Bone marrow aspirate smear:
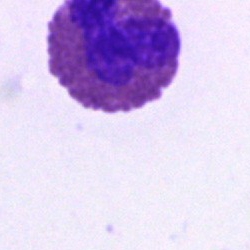
Classification = eosinophilic granulocyte.